Brightfield microscopy, 40× oil immersion; bone marrow aspirate smear; 250×250 px: 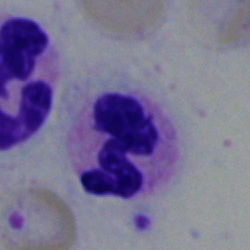
Showing a neutrophil (segmented).